250×250. Bone marrow smear:
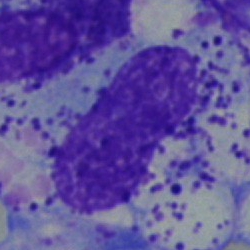 Specimen: bone marrow aspirate smear.
Classification: other cell type.